250×250. Brightfield, 40× oil-immersion objective. Bone marrow smear — 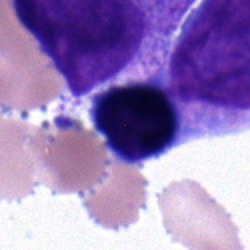
This is a nucleated red cell.